Cell of interest centered in the field; bone marrow smear: 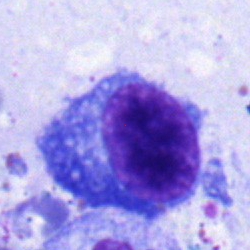 Specimen: bone marrow smear.
Cell: plasmacyte.